Bone marrow aspirate smear; field centered on one cell; 250 by 250 pixels — 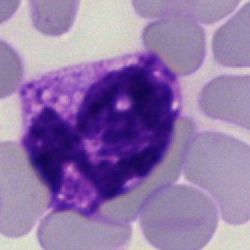 The cell shown is a basophilic granulocyte.